Bone marrow aspirate smear
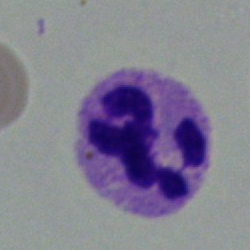The cell shown is a polymorphonuclear neutrophil.